Bone marrow smear
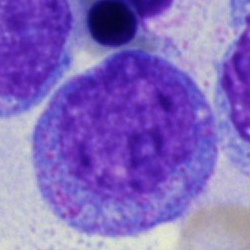 The cell type is promyelocyte.